Cropped around one cell · bone marrow smear:
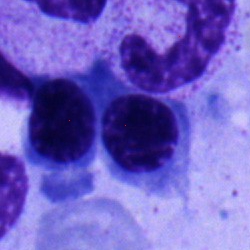 Q: Identify the cell.
A: It is an erythroblast.